Bone marrow smear: 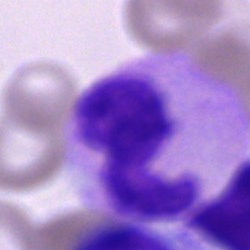 This is an unidentifiable cell.